May-Grünwald-Giemsa/Pappenheim stain. Bone marrow aspirate smear
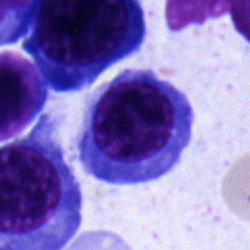

Morphology consistent with a nucleated red blood cell.